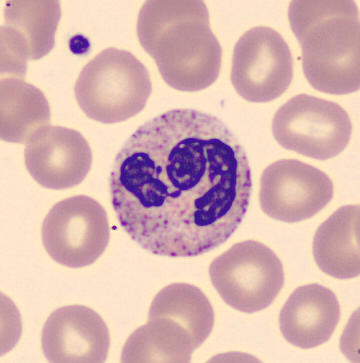Single-cell crop · peripheral blood smear.
Impression — segmented neutrophil.